40× objective, oil immersion · bone marrow smear · single-cell crop: 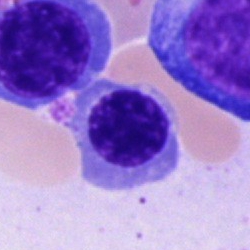
Morphological class — erythroblast.